Brightfield, 40× oil-immersion objective. Bone marrow aspirate smear. 250 by 250 pixels.
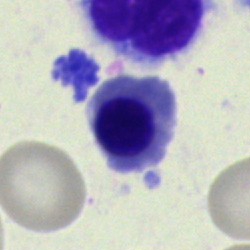
Impression — normoblast.